Bone marrow smear
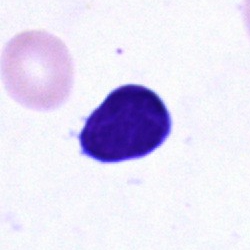

The cell type is lymphocyte.